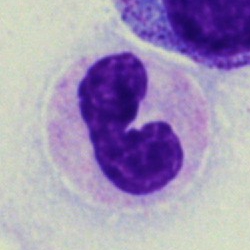

Stab cell.